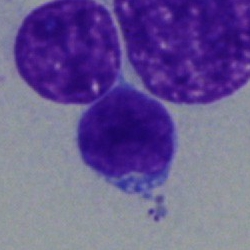
{"cell_type": "blast"}